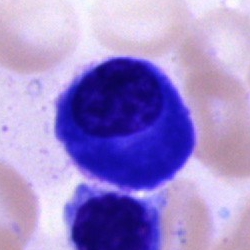 Q: What is the morphological classification of this cell?
A: A plasma cell.